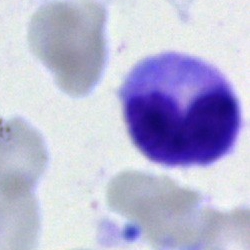
Specimen: bone marrow aspirate smear.
Cell type: stab cell.
Lineage: myeloid.